Bone marrow aspirate smear. Single-cell crop. Pappenheim-stained: 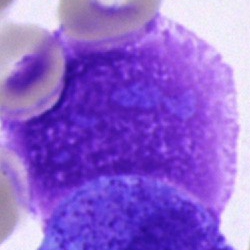

Specimen: bone marrow aspirate smear.
Morphological class: artifact.